Bone marrow aspirate smear: 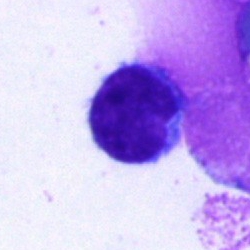
This is a lymphocyte.